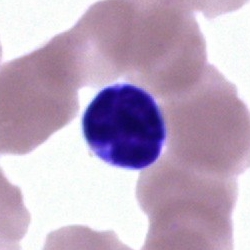
Showing a lymphocyte.